Cell of interest centered in the field; bone marrow aspirate smear — 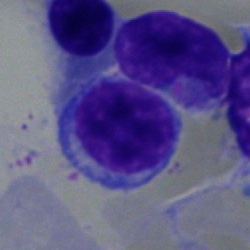

Specimen: bone marrow smear.
Morphological class: lymphocyte.
Lineage: lymphoid.